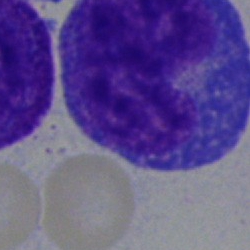
Q: Which cell type is shown here?
A: A monocyte.